Bone marrow aspirate smear:
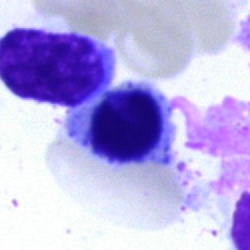A nucleated red cell.